Bone marrow aspirate smear — 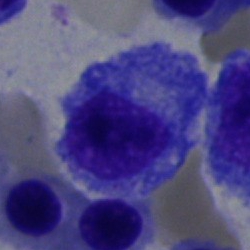Specimen: bone marrow aspirate smear.
Morphological class: plasma cell.